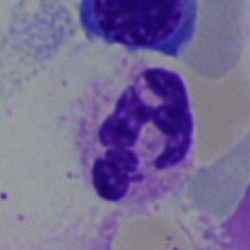

Segmented neutrophil.